Bone marrow aspirate smear — 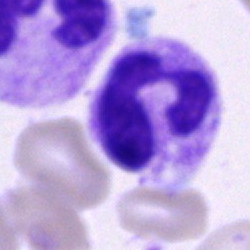
Q: Identify the cell.
A: A polymorphonuclear neutrophil.